Bone marrow aspirate smear — 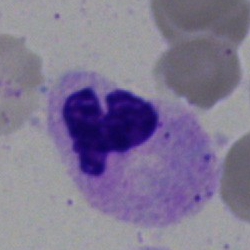The cell is segmented neutrophil.